Bone marrow smear.
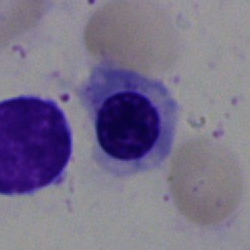
The cell shown is an erythroblast.